Bone marrow smear:
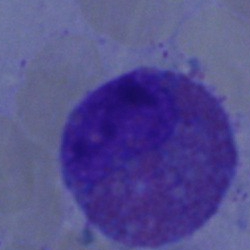Morphological class: eosinophilic granulocyte.